Brightfield, 40× oil-immersion objective · bone marrow smear: 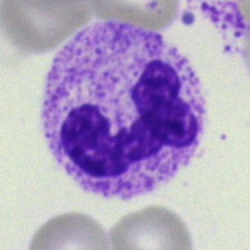 This is a neutrophil (segmented).